Image size 250×250 · bone marrow smear: 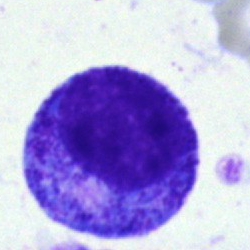 Classification — myelocyte.